Bone marrow smear.
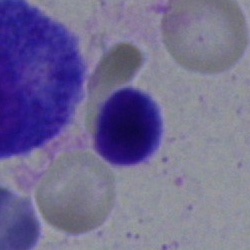 This is a lymphocyte.